Bone marrow smear. Brightfield, 40× oil-immersion objective — 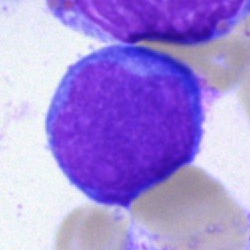A blast.